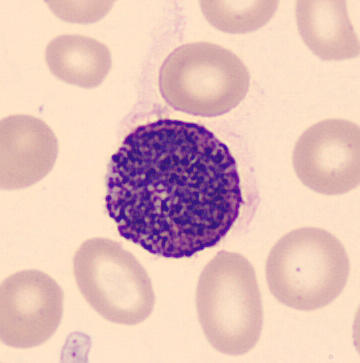
Peripheral blood smear; MGG stain.

Q: Which cell type is shown here?
A: It is a basophil.